Bone marrow smear — 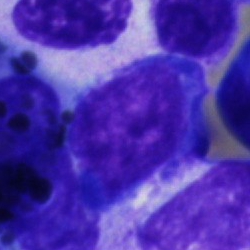Specimen: bone marrow smear.
Morphological class: blast.